Image size 400×400 · peripheral blood smear:
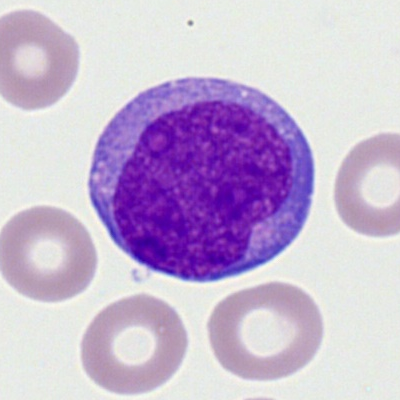Impression → myeloblast.